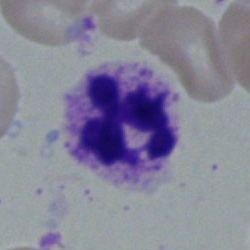 {"cell_type": "segmented neutrophil"}